Bone marrow aspirate smear — 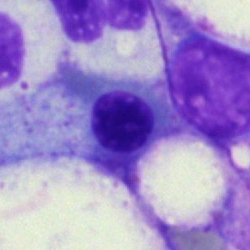

Cell at the center identified as an erythroblast.